May Grünwald-Giemsa stain. Peripheral blood smear
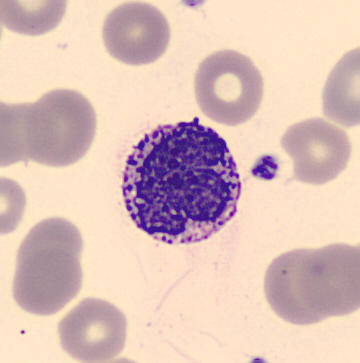

Specimen: peripheral blood film.
Cell type: basophil.
Lineage: myeloid.